Bone marrow smear. Cell of interest centered in the field. 40× objective, oil immersion.
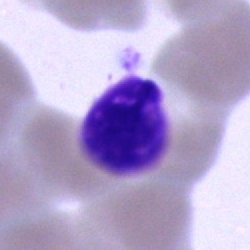
This is an artifact.